Bone marrow smear
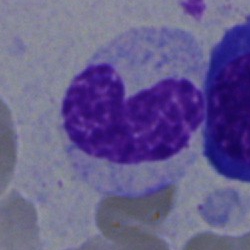 Morphological class = metamyelocyte.